Cropped around one cell · bone marrow smear — 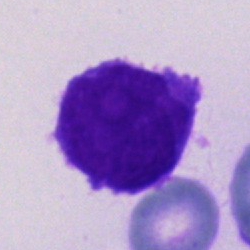Morphological class — blast.